Bone marrow smear · May-Grünwald-Giemsa stain:
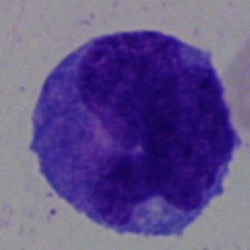 Morphological class: blast.